Peripheral blood film: 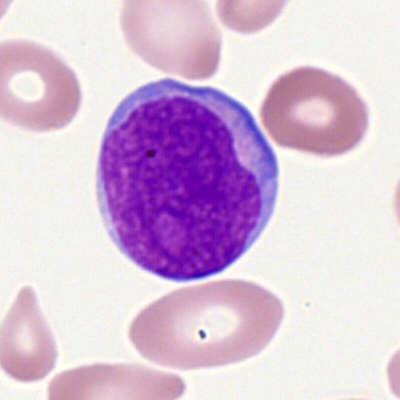

This is a myeloid blast.